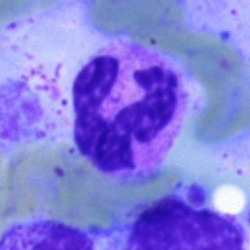
This is a segmented neutrophil.